Bone marrow aspirate smear; 250 by 250 pixels.
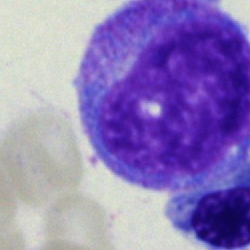

A blast cell.